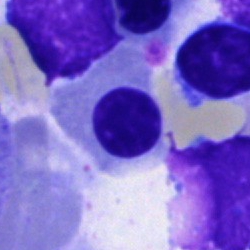Morphological class: nucleated red blood cell.